Bone marrow aspirate smear — 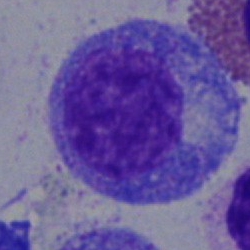Cell at the center identified as a progranulocyte.